250×250 px. 40× oil immersion. Bone marrow aspirate smear:
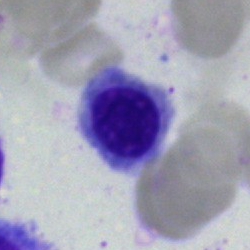
Q: What cell is this?
A: A nucleated red cell.